Bone marrow smear; 250×250; Pappenheim-stained
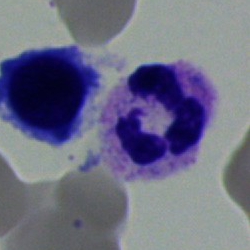

Morphology consistent with a neutrophil (segmented).